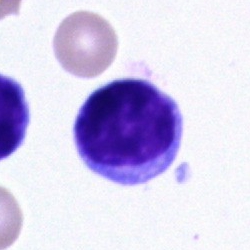
Specimen: bone marrow aspirate smear.
Classification: lymphocyte.
Lineage: lymphoid.